Field centered on one cell. 250 by 250 pixels. Bone marrow smear.
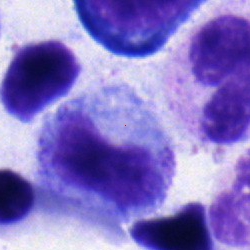 Morphology → myelocyte.